Bone marrow smear.
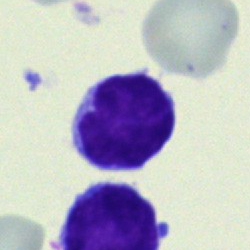

Showing a lymphocyte.